Bone marrow aspirate smear
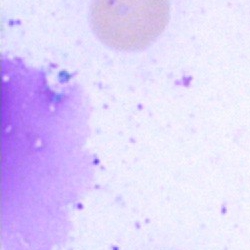

Q: What is shown here?
A: Artefact.